250×250 px · cell of interest centered in the field · bone marrow aspirate smear.
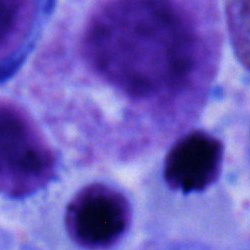 The cell shown is a myelocyte.